Bone marrow aspirate smear — 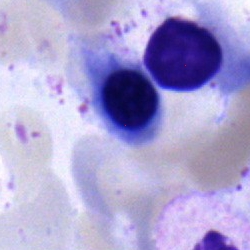 Showing an erythroblast.